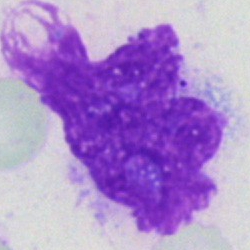Q: What is shown here?
A: It is an artefact.